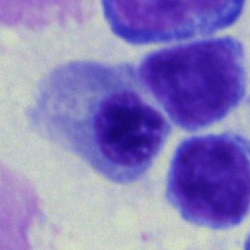The cell shown is a normoblast.